Bone marrow aspirate smear
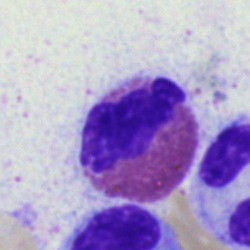{"cell_type": "eosinophilic granulocyte"}